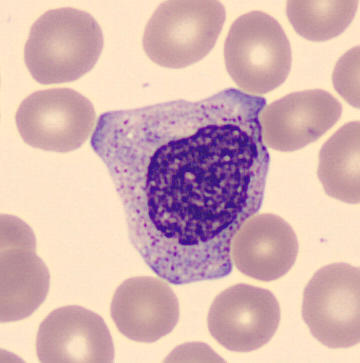Acquisition: Imaged on a CellaVision DM96 analyser. MGG-stained. Peripheral blood film. Q: What cell is this?
A: It is a myelocyte.